250×250 · bone marrow aspirate smear — 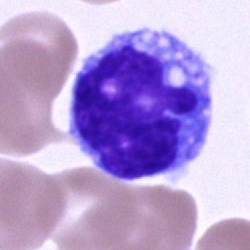Cell = monocyte.